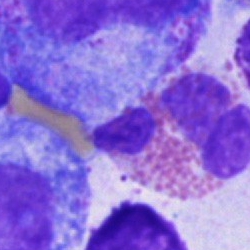

Specimen: bone marrow smear.
Morphological class: eosinophilic granulocyte.
Lineage: myeloid.